Bone marrow aspirate smear
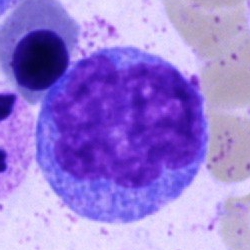 Q: Identify the cell.
A: Monocyte.